Image size 250×250. Bone marrow smear
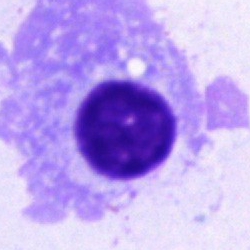Morphological class = plasma cell.